Bone marrow aspirate smear · May-Grünwald-Giemsa stain
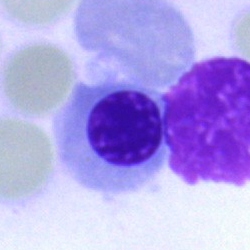
Impression → nucleated red blood cell.